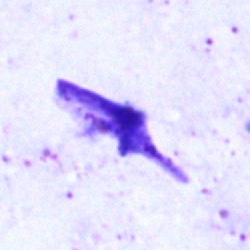 Q: What is shown here?
A: An artefact.